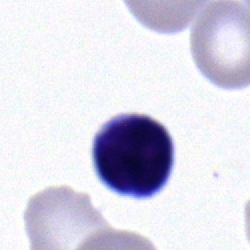 The cell type is lymphocyte.